Bone marrow aspirate smear; 40× oil immersion
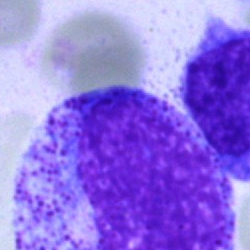

{"cell_type": "progranulocyte", "lineage": "myeloid"}